Bone marrow smear:
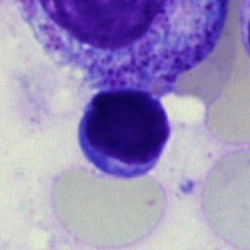

Q: What type of cell is this?
A: This is a lymphocyte.